Field centered on one cell. Bone marrow smear. Image size 250×250 — 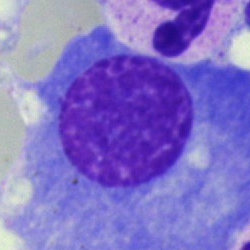The cell type is plasmacyte.